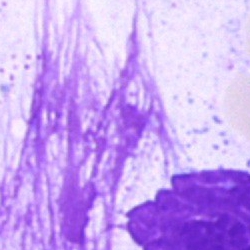Impression → artefact.